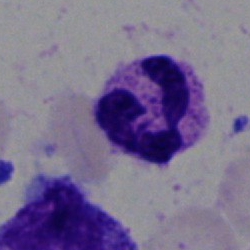

Morphological class = neutrophil (segmented).